Bone marrow smear. 250 by 250 pixels: 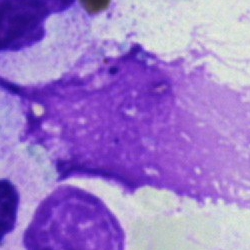

Cell type: artefact.